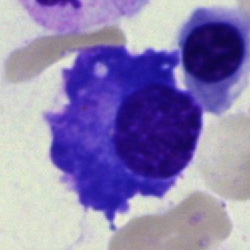
Q: What is the morphological classification of this cell?
A: Plasmacyte.